40× objective, oil immersion · bone marrow smear — 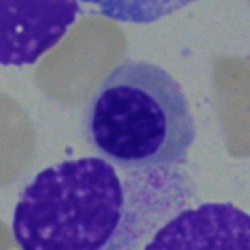The morphological class is nucleated red blood cell.